Peripheral blood smear — 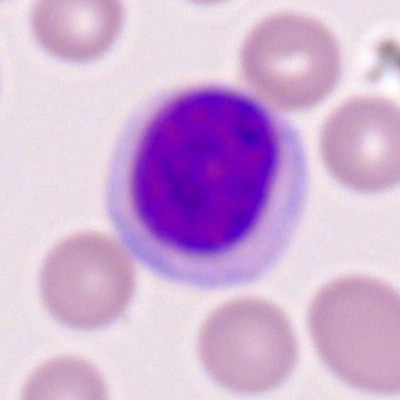Q: Identify the cell.
A: Lymphocyte.